Bone marrow smear:
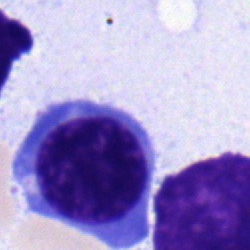
Nucleated red blood cell.